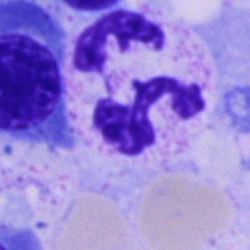
Morphology → neutrophil (segmented).